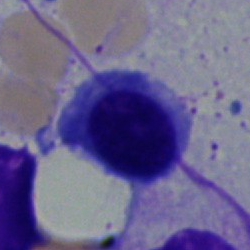 Showing a normoblast.